Bone marrow aspirate smear: 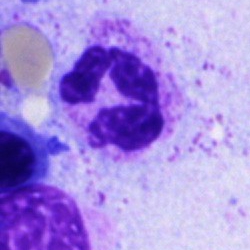
The cell shown is a neutrophil (segmented).